Bone marrow aspirate smear
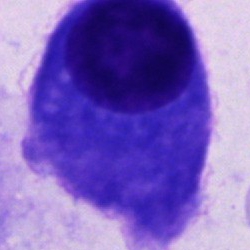 Classification = other cell type.